Bone marrow aspirate smear: 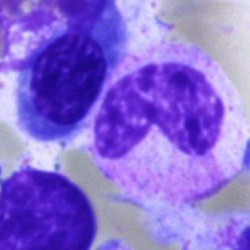 Showing a band neutrophil.